Peripheral blood smear — 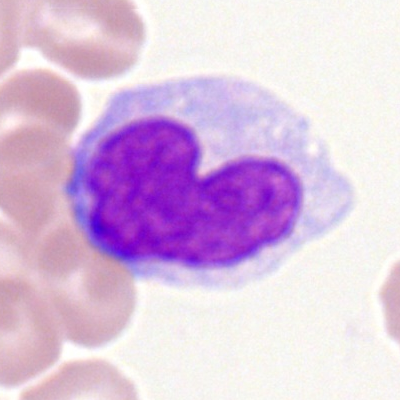The cell type is monocyte.